May-Grünwald-Giemsa/Pappenheim stain; 40× oil immersion; bone marrow smear: 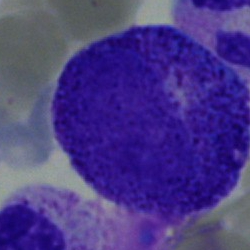Cell — progranulocyte.